Bone marrow aspirate smear; brightfield microscopy, 40× oil immersion; 250×250 px — 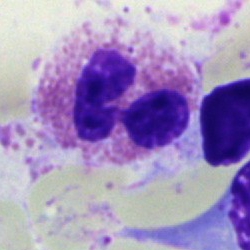Specimen: bone marrow aspirate smear.
Cell type: eosinophilic granulocyte.